Bone marrow aspirate smear
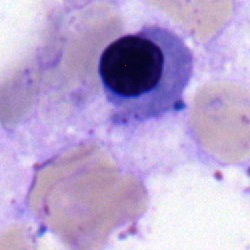 Nucleated red cell.